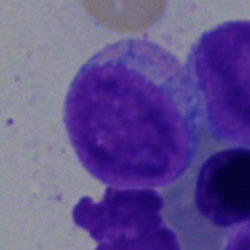

Blast cell.